40× objective, oil immersion · bone marrow aspirate smear
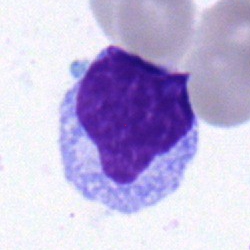Cell = lymphocyte.